Bone marrow smear · Pappenheim-stained — 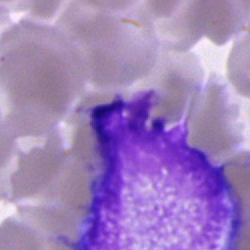
Impression — artifact.